250×250 px; bone marrow smear:
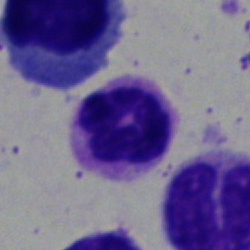 {"cell_type": "neutrophil (segmented)", "lineage": "myeloid"}